Peripheral blood smear: 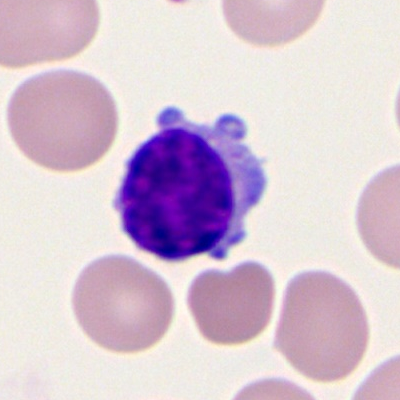Cell type: lymphocyte.